Peripheral blood film
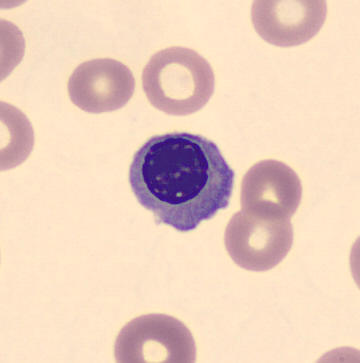
Cell type: nucleated red blood cell.